Bone marrow smear.
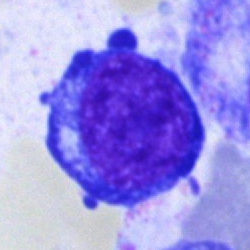
Q: Which cell type is shown here?
A: It is a normoblast.